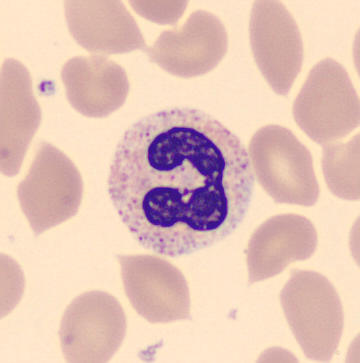Acquisition: Peripheral blood smear.

A polymorphonuclear neutrophil.